Bone marrow aspirate smear.
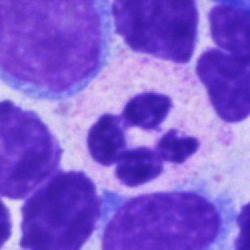
Q: What cell is this?
A: This is a segmented neutrophil.